Bone marrow smear: 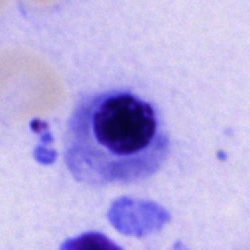
Morphology consistent with a nucleated red cell.